250 by 250 pixels · bone marrow aspirate smear · May-Grünwald-Giemsa/Pappenheim stain: 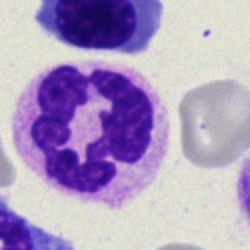

Polymorphonuclear neutrophil.